250×250 px · bone marrow smear
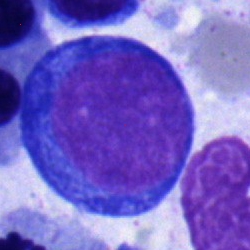
Morphology consistent with a normoblast.